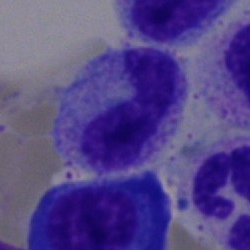Q: Identify the cell.
A: It is a band neutrophil.